Bone marrow aspirate smear — 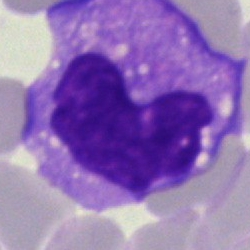
Monocyte.